Bone marrow aspirate smear:
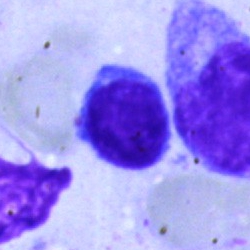 Cell at the center identified as a lymphocyte.